Bone marrow aspirate smear. Brightfield, 40× oil-immersion objective: 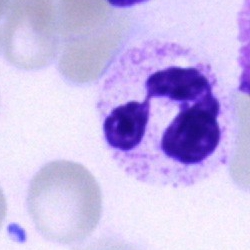 Q: What is the morphological classification of this cell?
A: Segmented neutrophil.